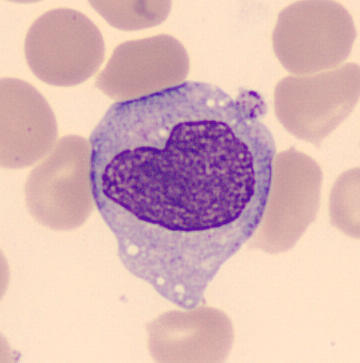

Preparation: Peripheral blood smear.

This is a monocyte.